Bone marrow aspirate smear.
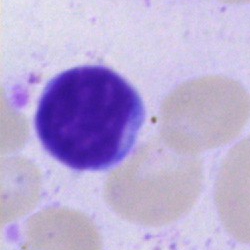 The cell shown is a lymphocyte.